Bone marrow smear — 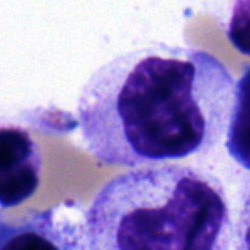 Impression → metamyelocyte.